Bone marrow smear · May-Grünwald-Giemsa/Pappenheim stain · single-cell crop.
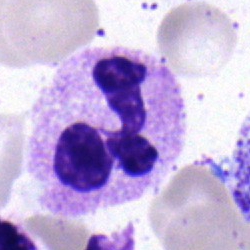Cell type — polymorphonuclear neutrophil.